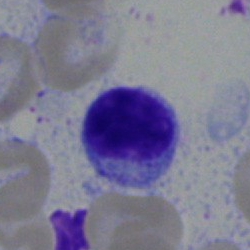Cell type = lymphocyte.